250×250 px; bone marrow aspirate smear
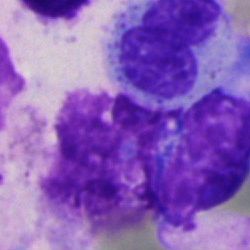
Morphology — artefact.